40× objective, oil immersion. Bone marrow aspirate smear: 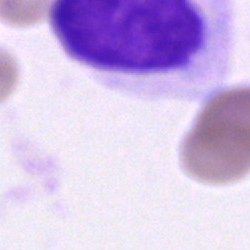
Classification = artifact.